Bone marrow aspirate smear. MGG-stained
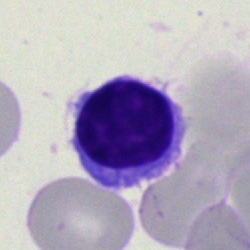Morphology → lymphocyte.